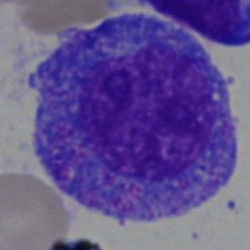

Classification: progranulocyte.